Bone marrow aspirate smear; MGG-stained; single-cell crop
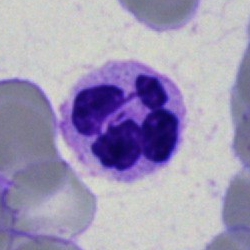

Cell = segmented neutrophil.